MGG-stained; bone marrow smear.
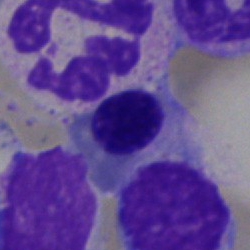
Q: What is the morphological classification of this cell?
A: Erythroblast.